Brightfield microscopy, 40× oil immersion; bone marrow smear:
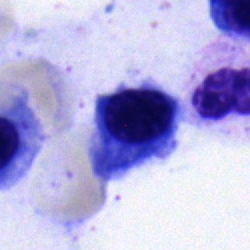This is a nucleated red cell.